Bone marrow smear · Pappenheim-stained — 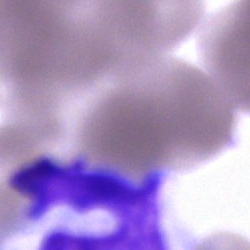 The cell type is artifact.